40× objective, oil immersion · bone marrow aspirate smear · cell of interest centered in the field:
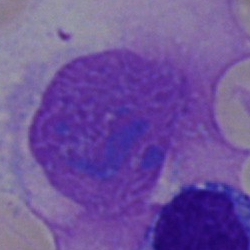Q: What is shown here?
A: This is an artefact.